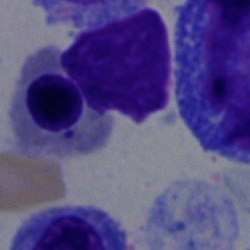
Q: What is shown here?
A: It is a normoblast.